Bone marrow aspirate smear: 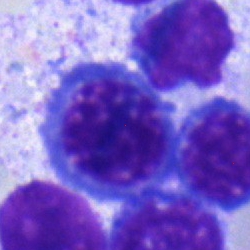
Cell type — nucleated red blood cell.